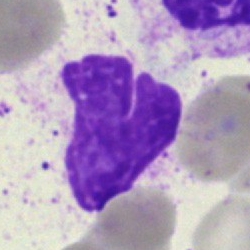Classification: stab cell.